Bone marrow aspirate smear: 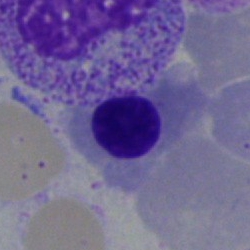

{"cell_type": "normoblast"}